Cell of interest centered in the field. Bone marrow smear. 40× objective, oil immersion.
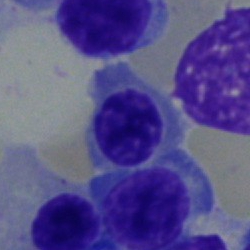
Cell type — normoblast.